Bone marrow smear — 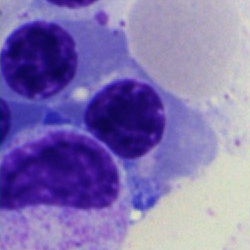

An erythroblast.